Bone marrow aspirate smear; cell of interest centered in the field: 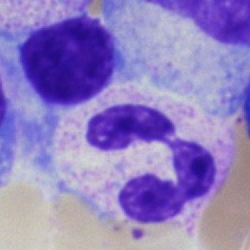
Cell: neutrophil (segmented).